Bone marrow aspirate smear; MGG-stained; brightfield microscopy, 40× oil immersion:
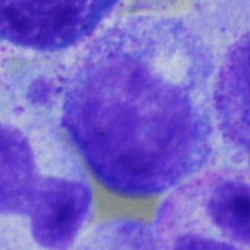

This is a promyelocyte.